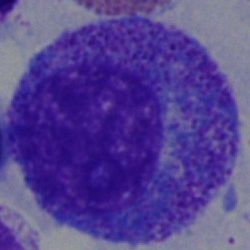

The cell is promyelocyte.